Bone marrow aspirate smear · single-cell crop: 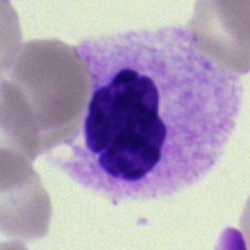 Classification = artefact.